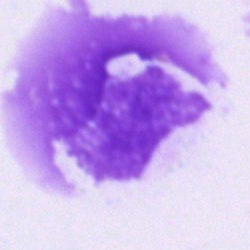
Q: What is shown here?
A: Artifact.